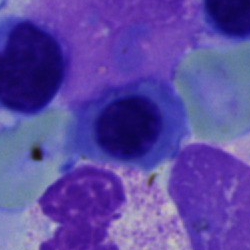 Single-cell crop from a bone marrow smear: nucleated red blood cell.